Bone marrow aspirate smear:
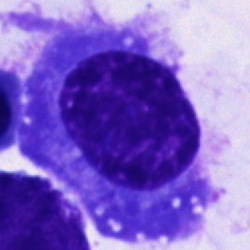Morphological class = plasma cell.